Peripheral blood film; 100× oil immersion, 14.14 px/µm; cell of interest centered in the field.
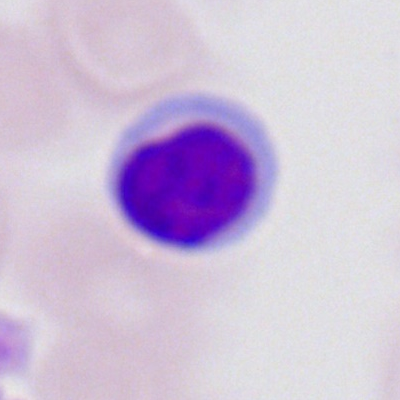
Cell = lymphocyte.